Bone marrow aspirate smear:
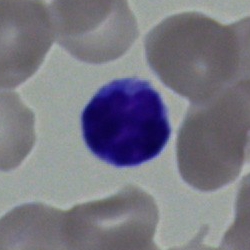 The cell shown is a lymphocyte.